Bone marrow aspirate smear. 40× oil immersion: 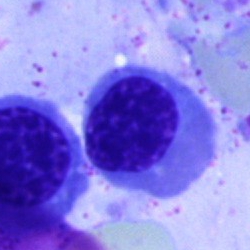 Nucleated red cell.